Bone marrow aspirate smear: 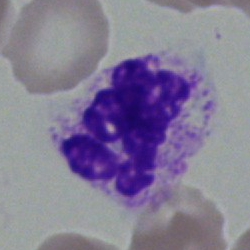
Morphological class: polymorphonuclear neutrophil.